Peripheral blood film:
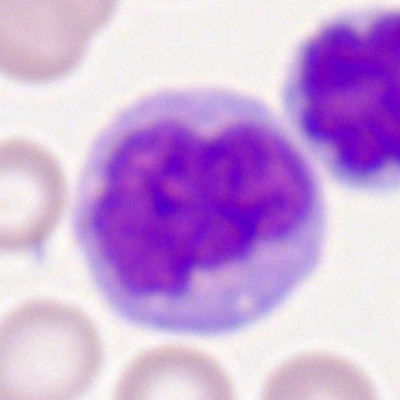Cell at the center identified as a monocyte.